Bone marrow aspirate smear; brightfield, 40× oil-immersion objective
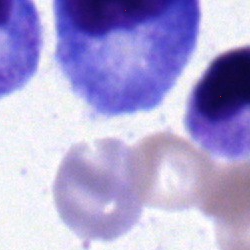
Progranulocyte.